Bone marrow aspirate smear
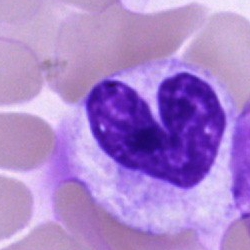 Cell = stab cell.